May-Grünwald-Giemsa stain; 250×250 px; bone marrow aspirate smear
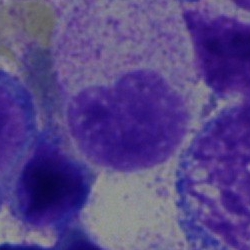 Morphological class = metamyelocyte.